Image size 250×250 · MGG-stained · bone marrow aspirate smear — 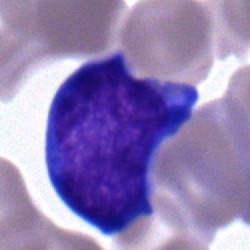 Q: Which cell type is shown here?
A: Lymphocyte.